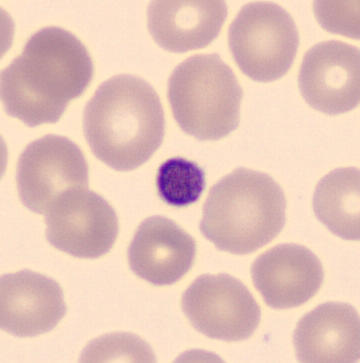

Morphology → thrombocyte.

Image: 360 by 363 pixels; peripheral blood smear.